Bone marrow aspirate smear: 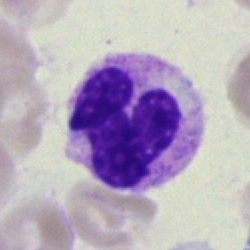
The cell is segmented neutrophil.